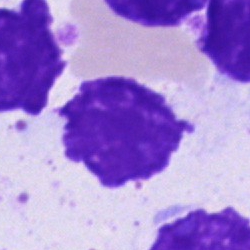
Cell — artifact.